Bone marrow smear; 250×250 px: 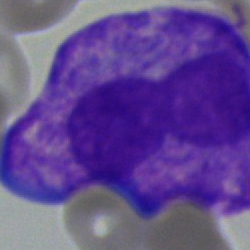Morphology → cell with bundled Auer rods.